Bone marrow aspirate smear. Cropped around one cell. Brightfield microscopy, 40× oil immersion — 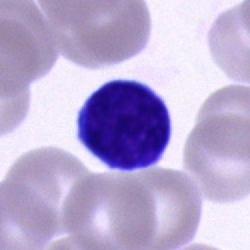 The cell is lymphocyte.